Bone marrow aspirate smear — 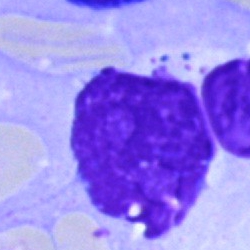
The cell shown is an artefact.